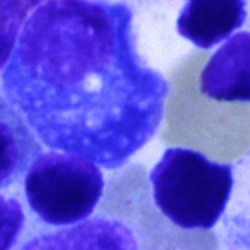 {"cell_type": "plasma cell"}